Bone marrow aspirate smear:
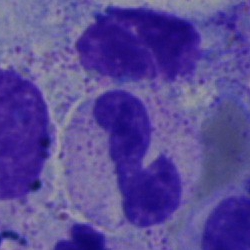

Showing a polymorphonuclear neutrophil.